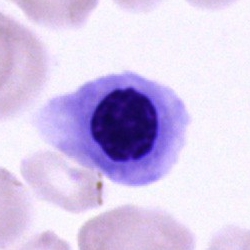

Bone marrow aspirate smear, cell at the center — nucleated red blood cell.